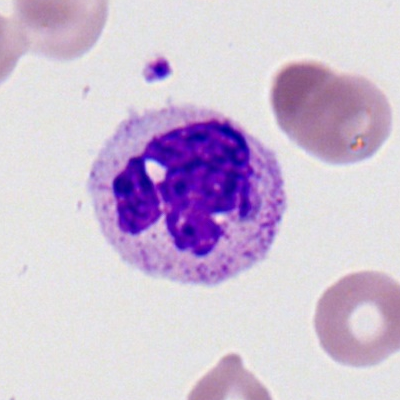
Morphology consistent with a polymorphonuclear neutrophil.